Field centered on one cell. Peripheral blood film.
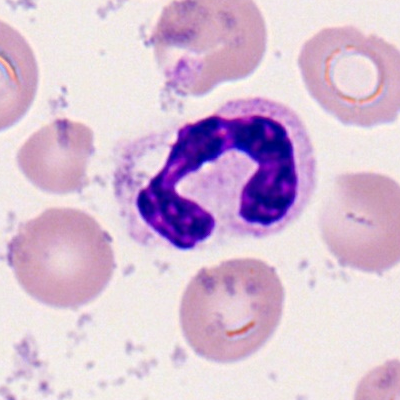
Morphology consistent with a polymorphonuclear neutrophil.